Image size 250×250. Bone marrow smear. Pappenheim-stained — 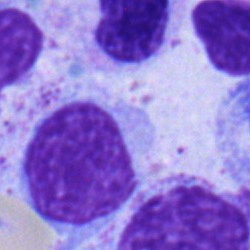 Stab cell.